Peripheral blood film; Romanowsky stain.
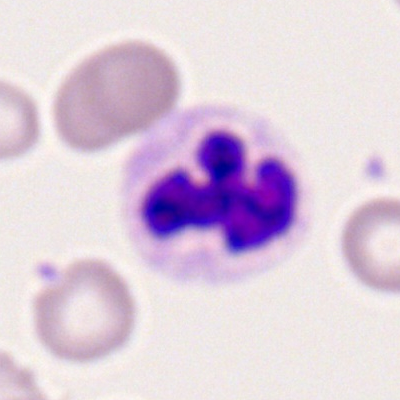

Classification: segmented neutrophil.